MGG-stained. 40× objective, oil immersion. Bone marrow smear.
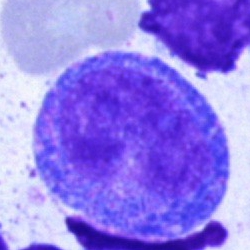Specimen: bone marrow smear.
Morphological class: progranulocyte.